Peripheral blood film · image size 400×400 · Romanowsky stain:
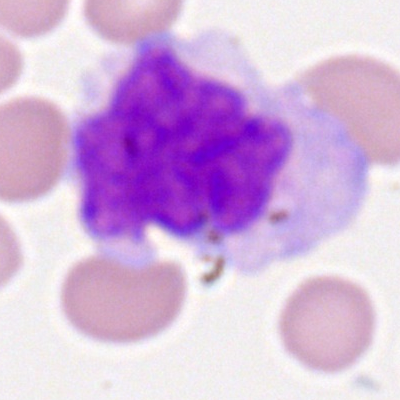
The cell type is monocyte.